Bone marrow aspirate smear.
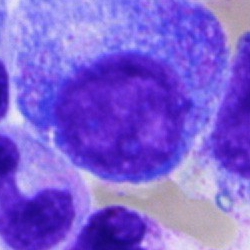Morphological class = progranulocyte.